250×250 px · bone marrow aspirate smear
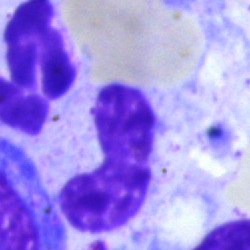 Q: What is shown here?
A: This is a band neutrophil.